Bone marrow smear: 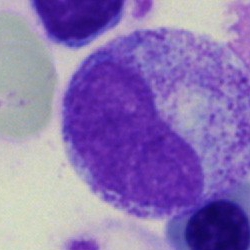

Impression → metamyelocyte.